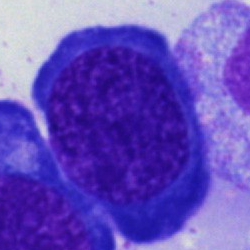This is a nucleated red blood cell.